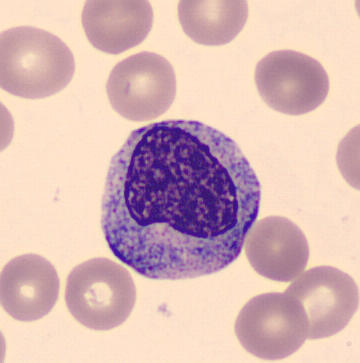 Morphological class = myelocyte. Preparation: Peripheral blood smear.